Bone marrow smear: 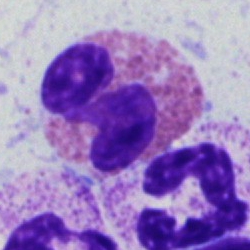

Cell type = eosinophil.